Bone marrow smear — 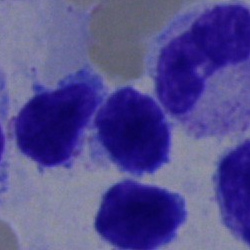This is a lymphocyte.